Peripheral blood smear. 400×400 px:
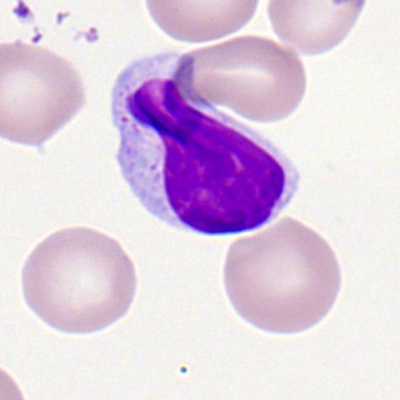A lymphocyte.